Bone marrow aspirate smear: 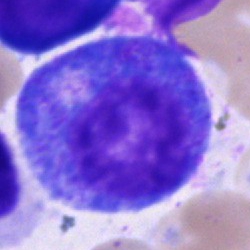

Cell = promyelocyte.